Bone marrow aspirate smear · MGG-stained: 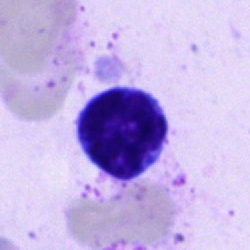

Cell at the center identified as a lymphocyte.